Field centered on one cell. Bone marrow aspirate smear. 40× objective, oil immersion.
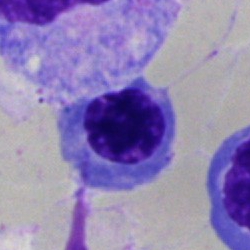Cell type: nucleated red cell.